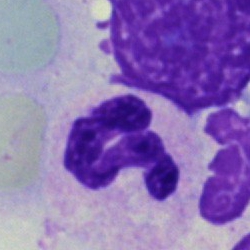 This is a polymorphonuclear neutrophil.